Bone marrow aspirate smear — 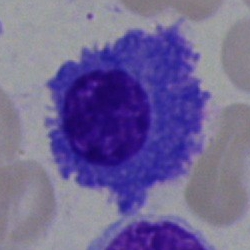Morphology consistent with a plasma cell.